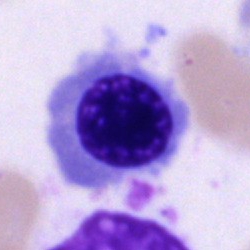 A nucleated red cell.